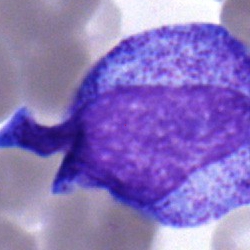Cell type — progranulocyte.